Brightfield, 40× oil-immersion objective. Bone marrow aspirate smear: 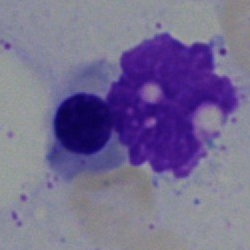

Q: Which cell type is shown here?
A: A nucleated red blood cell.